Pappenheim-stained. 40× objective, oil immersion. Bone marrow aspirate smear — 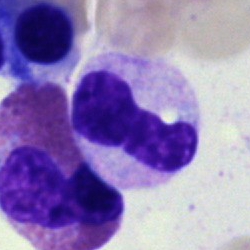

Cell type = stab cell.